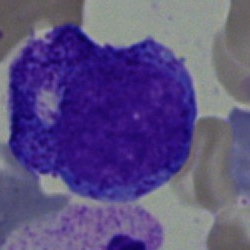
A promyelocyte.